Bone marrow aspirate smear:
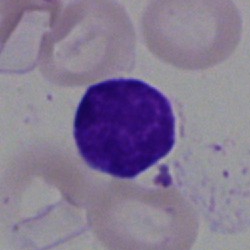

Morphology — lymphocyte.